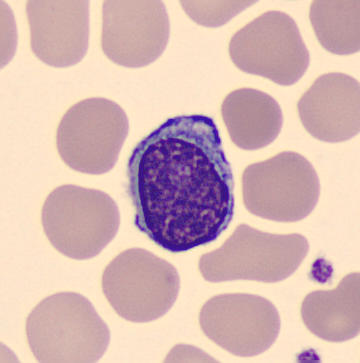 Q: Which cell type is shown here?
A: This is a lymphocyte.

Preparation: Peripheral blood film.